Cell of interest centered in the field; bone marrow aspirate smear.
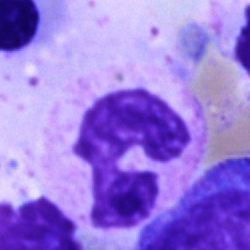
Polymorphonuclear neutrophil.